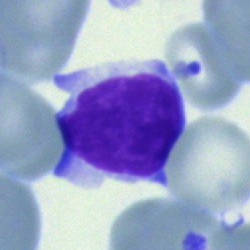

Morphology consistent with a lymphocyte.